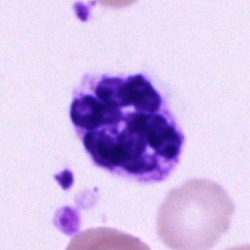

Showing a neutrophil (segmented).